Bone marrow smear.
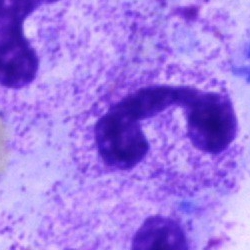Morphology consistent with a segmented neutrophil.